Bone marrow smear. Brightfield, 40× oil-immersion objective.
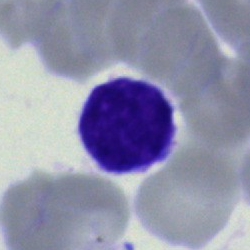 The morphological class is lymphocyte.